Bone marrow aspirate smear.
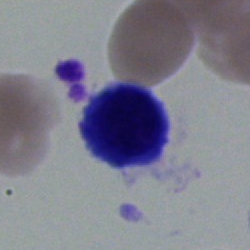 Specimen: bone marrow aspirate smear.
Morphological class: lymphocyte.
Lineage: lymphoid.